Bone marrow smear.
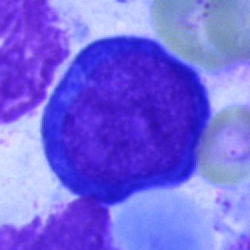
Classification — nucleated red blood cell.